Bone marrow smear — 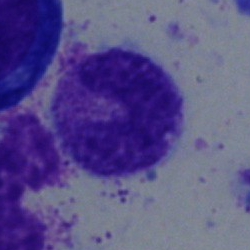 Morphological class = stab cell.